Bone marrow aspirate smear.
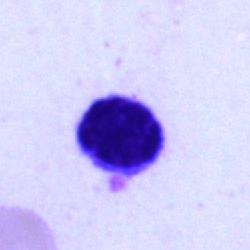

The cell shown is a lymphocyte.